Bone marrow aspirate smear; image size 250×250: 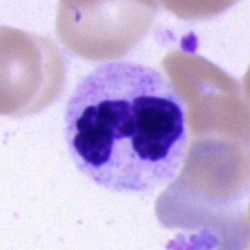
The cell is polymorphonuclear neutrophil.